Cropped around one cell. Bone marrow aspirate smear — 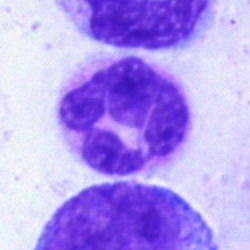
Showing a polymorphonuclear neutrophil.